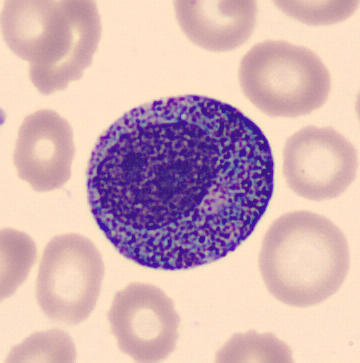Classification — promyelocyte.